Bone marrow smear · 250×250 px · Pappenheim-stained:
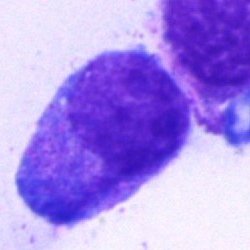Impression — progranulocyte.